250×250; bone marrow smear: 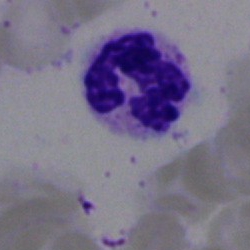

Classification = polymorphonuclear neutrophil.